Bone marrow smear. Cropped around one cell — 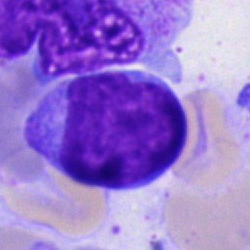 A blast.